Bone marrow smear; brightfield microscopy, 40× oil immersion: 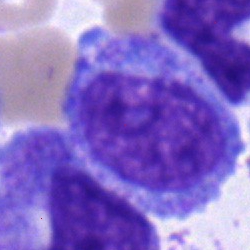
Classification: myelocyte.